Cropped around one cell · May-Grünwald-Giemsa/Pappenheim stain · bone marrow smear — 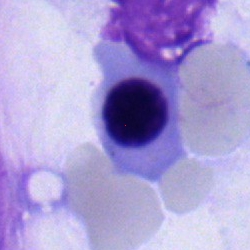 The morphological class is nucleated red cell.